Bone marrow smear; 250×250 px; field centered on one cell: 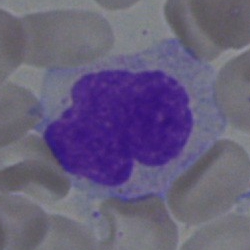
Cell at the center identified as a monocyte.